Bone marrow smear
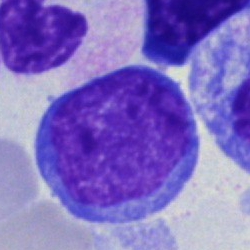
Specimen: bone marrow aspirate smear.
Classification: blast.